Bone marrow aspirate smear.
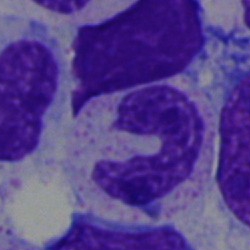

Specimen: bone marrow smear.
Cell: band-form neutrophil.
Lineage: myeloid.